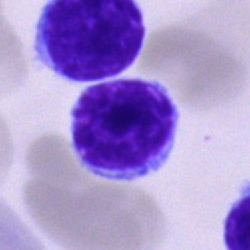Impression — lymphocyte.